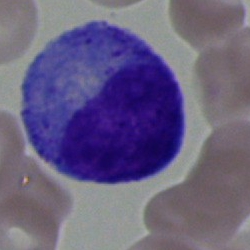

Morphology — progranulocyte.